Bone marrow smear:
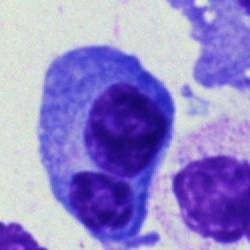

Classification = plasmacyte.